Brightfield, 40× oil-immersion objective. May-Grünwald-Giemsa/Pappenheim stain. Bone marrow aspirate smear:
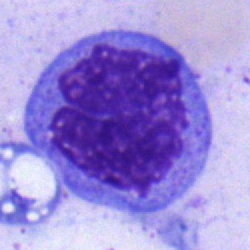 The cell type is monocyte.